Bone marrow smear; 250×250; brightfield microscopy, 40× oil immersion — 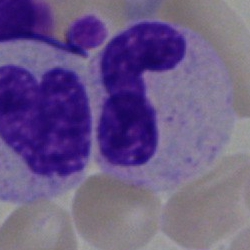 Morphology consistent with a polymorphonuclear neutrophil.